Bone marrow aspirate smear:
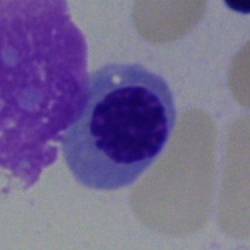 Q: What is shown here?
A: A nucleated red cell.